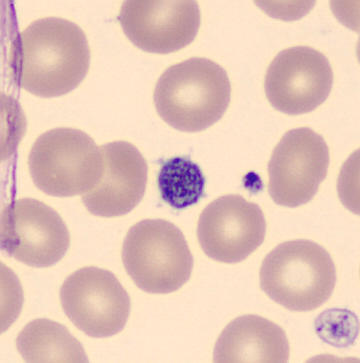Showing a platelet. Peripheral blood film.